Bone marrow smear.
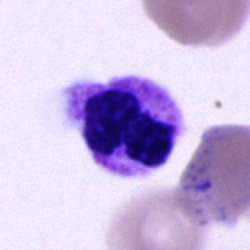Specimen: bone marrow smear.
Cell: neutrophil (segmented).
Lineage: myeloid.